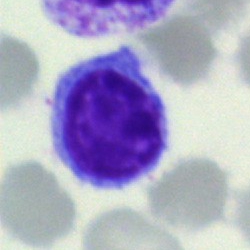

Q: What is the morphological classification of this cell?
A: This is a lymphocyte.